Brightfield microscopy, 40× oil immersion · single-cell crop · bone marrow smear.
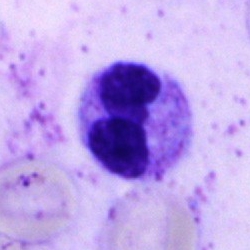 Morphological class = polymorphonuclear neutrophil.